Brightfield microscopy, 40× oil immersion; bone marrow smear; cell of interest centered in the field: 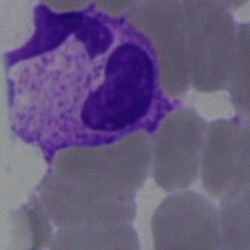 Q: Identify the cell.
A: It is a polymorphonuclear neutrophil.